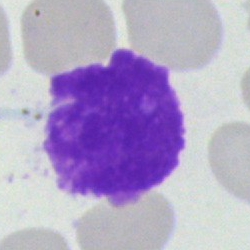 Specimen: bone marrow aspirate smear.
Cell type: smudge cell.